Bone marrow aspirate smear: 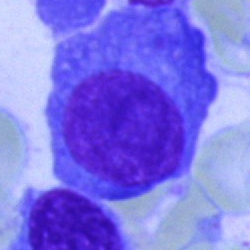

Morphological class = plasma cell.